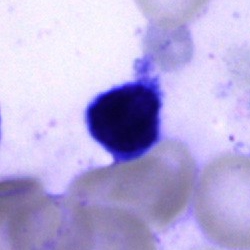

A lymphocyte on a bone marrow smear.